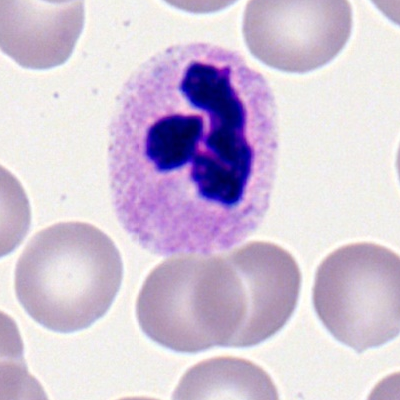 {"cell_type": "neutrophil (segmented)", "lineage": "myeloid"}